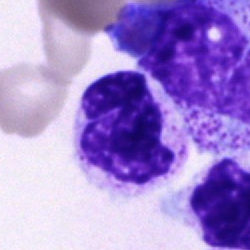Cell type — segmented neutrophil.